Bone marrow smear: 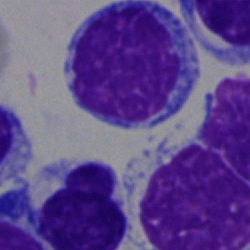

Specimen: bone marrow aspirate smear.
Morphological class: lymphocyte.
Lineage: lymphoid.